Peripheral blood smear; field centered on one cell:
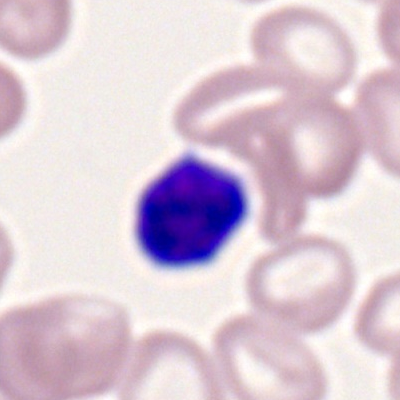Classification = typical lymphocyte.